40× oil immersion · bone marrow aspirate smear · cropped around one cell.
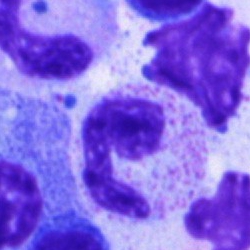Q: What is shown here?
A: A segmented neutrophil.